Bone marrow aspirate smear.
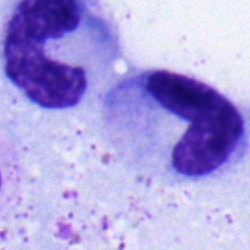The classification is band neutrophil.